Bone marrow smear. 40× oil immersion:
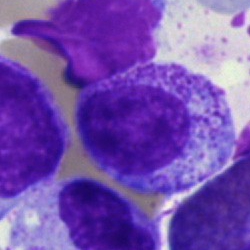A myelocyte.